Bone marrow aspirate smear · brightfield microscopy, 40× oil immersion — 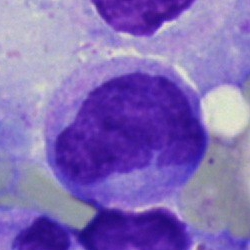
The cell shown is a monocyte.